Bone marrow smear:
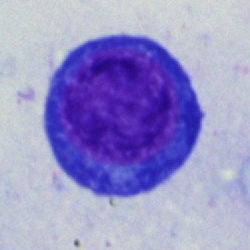Morphology consistent with an erythroblast.